Cropped around one cell; bone marrow smear; 250×250: 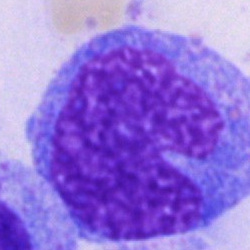
{"cell_type": "monocyte", "lineage": "myeloid"}